250 by 250 pixels. Bone marrow aspirate smear.
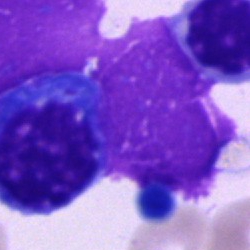Showing a nucleated red blood cell.